Bone marrow aspirate smear: 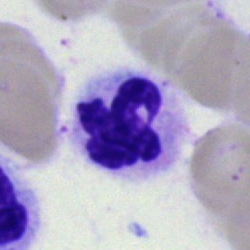 Specimen: bone marrow aspirate smear.
Morphological class: neutrophil (segmented).